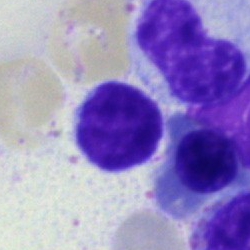Q: What type of cell is this?
A: A lymphocyte.